May-Grünwald-Giemsa stain · bone marrow smear — 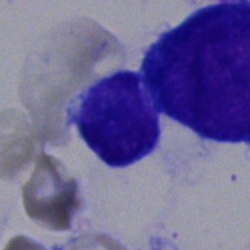
Classification — lymphocyte.